Peripheral blood smear:
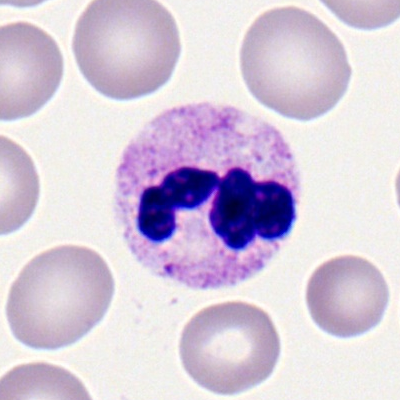 Classification — polymorphonuclear neutrophil.